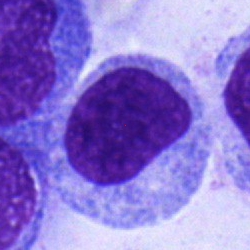The classification is myelocyte.